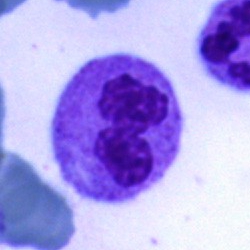
Morphology consistent with a polymorphonuclear neutrophil.